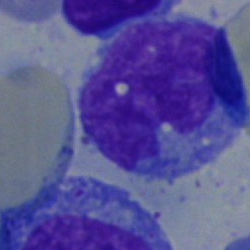 Specimen: bone marrow smear.
Morphological class: blast.